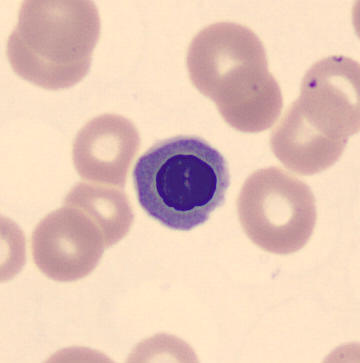

360 by 363 pixels. Specimen: peripheral blood smear.
Morphological class: nucleated red cell.